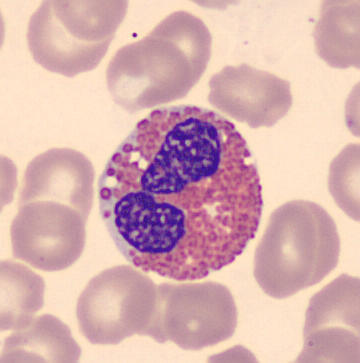
Classification — eosinophilic granulocyte.